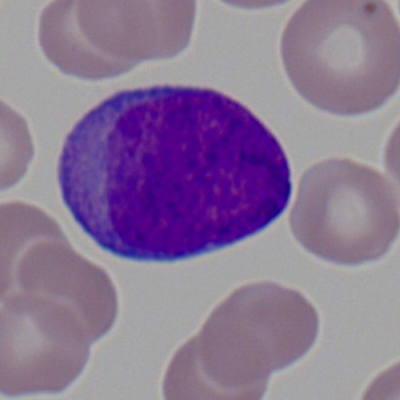Impression — myeloid blast.